Bone marrow smear; Pappenheim-stained: 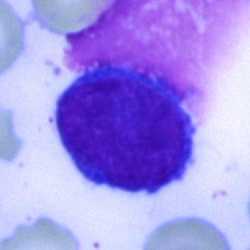

This is a lymphocyte.